Single-cell crop · bone marrow aspirate smear
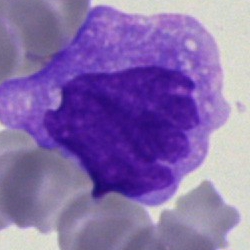 A monocyte.